Bone marrow smear: 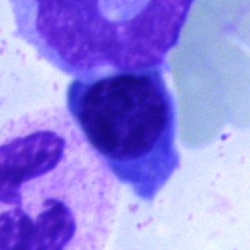 This is a nucleated red cell.